May-Grünwald-Giemsa stain; bone marrow aspirate smear.
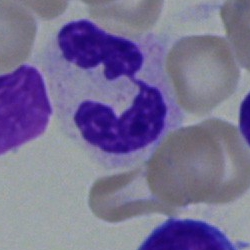

Specimen: bone marrow aspirate smear.
Classification: neutrophil (segmented).